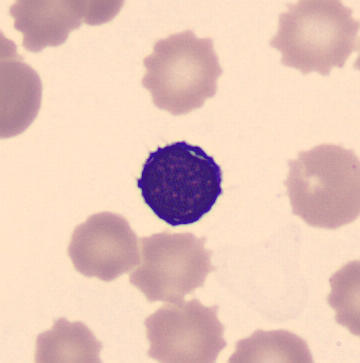Cell at the center identified as a lymphocyte.